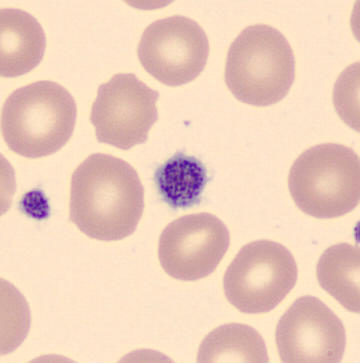 Cell type — thrombocyte.

Peripheral blood film.